Bone marrow aspirate smear:
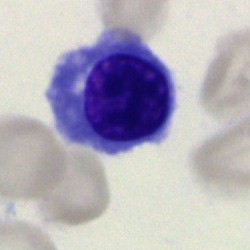A nucleated red blood cell.